Bone marrow aspirate smear
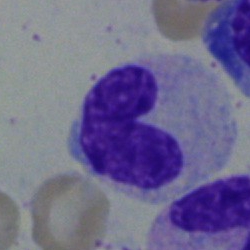

Cell type: band-form neutrophil.